Bone marrow aspirate smear; brightfield microscopy, 40× oil immersion — 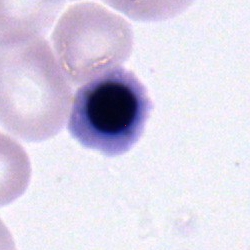
Morphological class — normoblast.